Bone marrow smear — 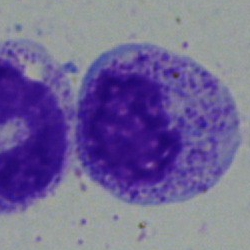

Morphology consistent with a myelocyte.